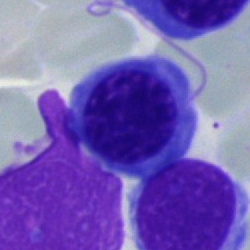

Morphological class: nucleated red blood cell.